Bone marrow aspirate smear: 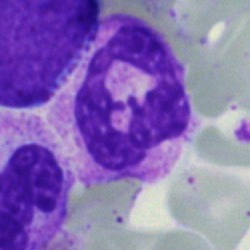 Morphology → polymorphonuclear neutrophil.